Peripheral blood film — 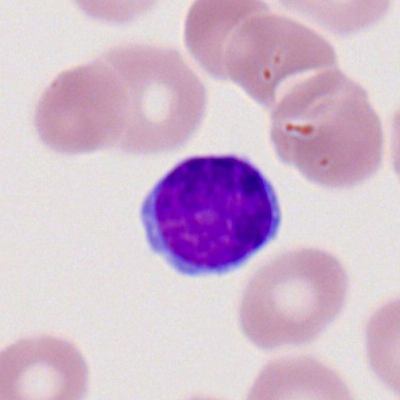
Q: What cell is this?
A: A typical lymphocyte.